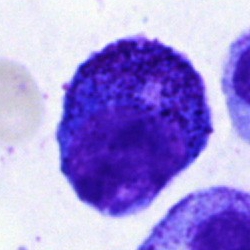 {"cell_type": "promyelocyte"}